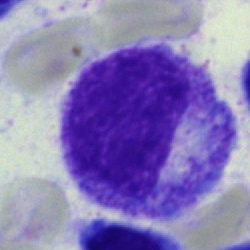Morphology consistent with a myelocyte.